Cell of interest centered in the field; peripheral blood film:
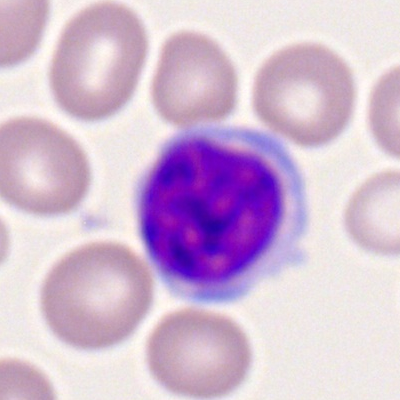 This is a lymphocyte.